Bone marrow smear · brightfield, 40× oil-immersion objective.
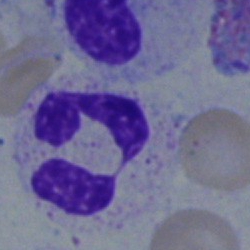
Classification: neutrophil (segmented).